40× objective, oil immersion. Field centered on one cell. Bone marrow aspirate smear.
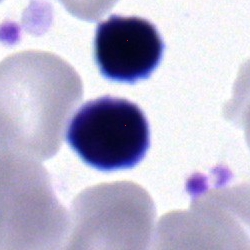 Cell at the center identified as a lymphocyte.